Bone marrow aspirate smear:
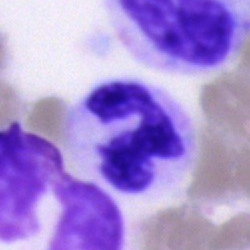
The cell shown is a polymorphonuclear neutrophil.